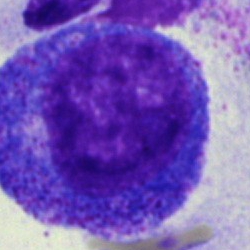Morphological class: progranulocyte.